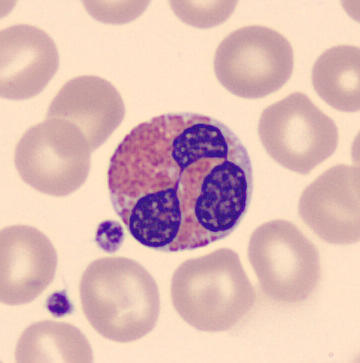

An eosinophilic granulocyte. Image: Peripheral blood smear; cropped around one cell.